250×250 px; brightfield, 40× oil-immersion objective; bone marrow aspirate smear.
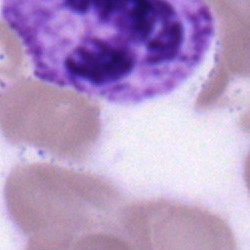
A polymorphonuclear neutrophil.